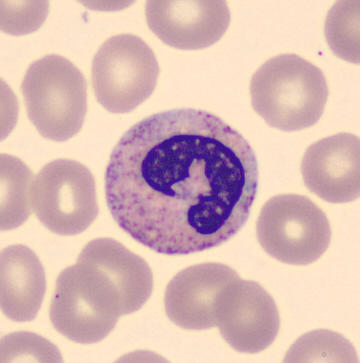

Image: Peripheral blood smear · automated cell imaging (CellaVision DM96).

Q: What is this?
A: This is a polymorphonuclear neutrophil.